Bone marrow aspirate smear
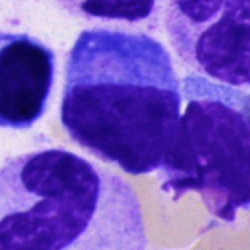 The cell shown is a lymphocyte.